40× objective, oil immersion. Bone marrow smear.
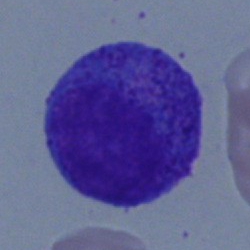 A promyelocyte.